May-Grünwald-Giemsa stain; bone marrow aspirate smear; 250×250 — 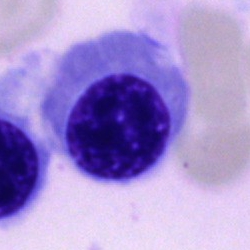Classification — nucleated red blood cell.